Bone marrow aspirate smear; cropped around one cell; brightfield microscopy, 40× oil immersion:
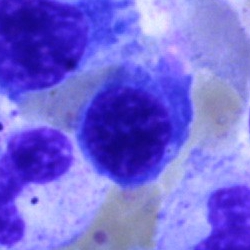Morphology consistent with an erythroblast.